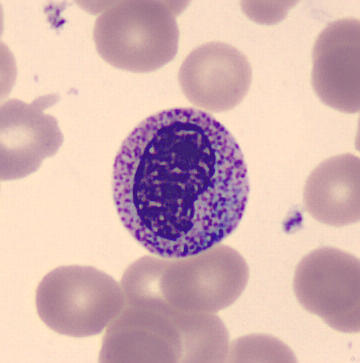
Cell at the center identified as a metamyelocyte.